Bone marrow smear.
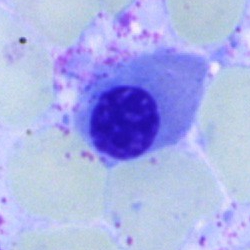
This is a nucleated red blood cell.